250×250 px. May-Grünwald-Giemsa stain. Bone marrow aspirate smear
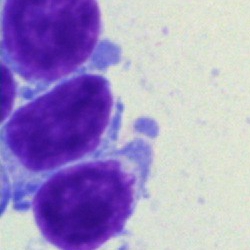Morphology consistent with a lymphocyte.